Bone marrow aspirate smear: 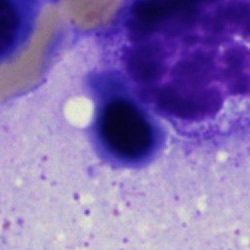Morphology → erythroblast.